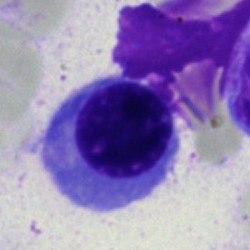Q: What is the morphological classification of this cell?
A: This is an erythroblast.